Cell of interest centered in the field. Bone marrow aspirate smear: 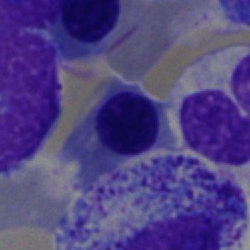

This is a nucleated red cell.